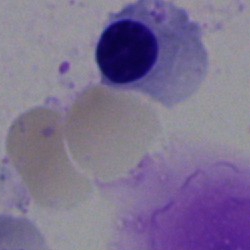
Morphology consistent with a nucleated red blood cell.